Bone marrow aspirate smear:
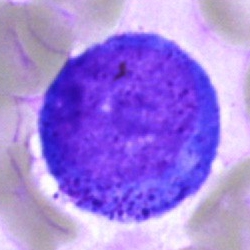
Morphology consistent with a promyelocyte.